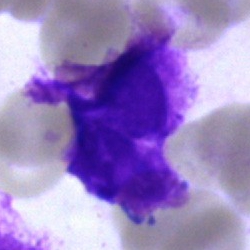 Cell type = artefact.